Bone marrow smear · single-cell crop
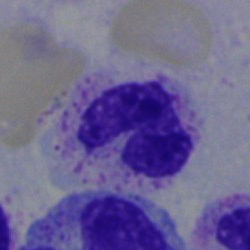

Q: What is shown here?
A: Neutrophil (segmented).